Peripheral blood film · 400×400 px · Romanowsky-type stain.
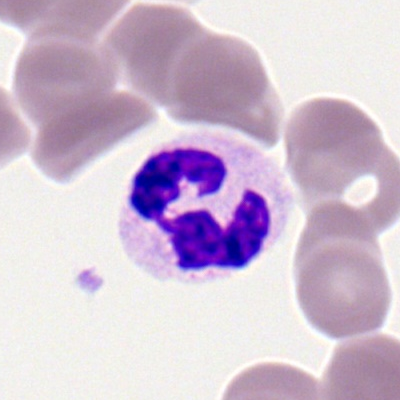A polymorphonuclear neutrophil.